MGG-stained · bone marrow aspirate smear: 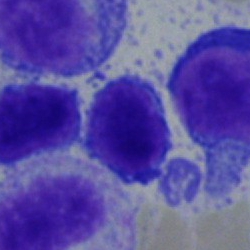
Showing a lymphocyte.